Bone marrow smear.
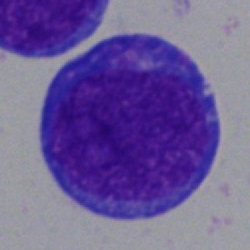

Morphology → blast cell.